Bone marrow aspirate smear.
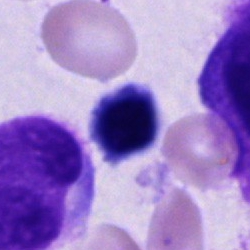
Showing an unidentifiable cell.